40× objective, oil immersion; single-cell crop; bone marrow smear: 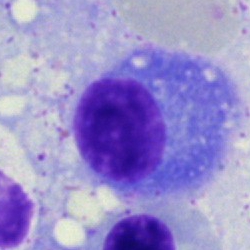
Q: What is the morphological classification of this cell?
A: Plasmacyte.